Bone marrow aspirate smear: 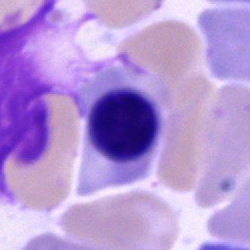
Q: What cell is this?
A: Nucleated red cell.